250 by 250 pixels; bone marrow smear; May-Grünwald-Giemsa/Pappenheim stain
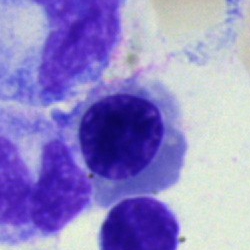
This is a nucleated red cell.